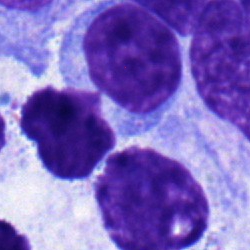 Q: What type of cell is this?
A: It is a lymphocyte.